250 by 250 pixels · brightfield, 40× oil-immersion objective · bone marrow smear — 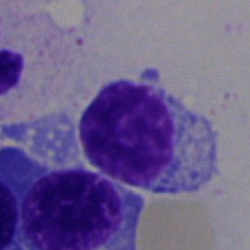

Q: Which cell type is shown here?
A: A lymphocyte.